Bone marrow smear: 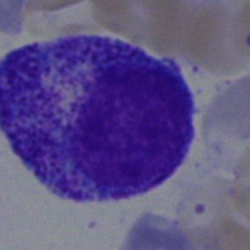 Morphological class: promyelocyte.